Bone marrow smear: 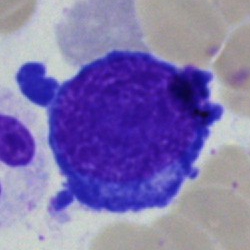Impression → pronormoblast.